Bone marrow aspirate smear. 40× oil immersion.
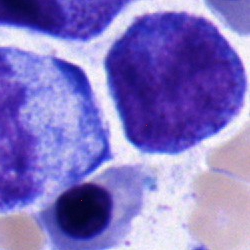

Specimen: bone marrow aspirate smear.
Classification: monocyte.